Bone marrow aspirate smear · 250×250 — 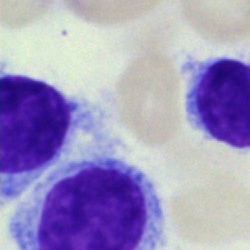Q: Which cell type is shown here?
A: A hairy cell.